Bone marrow aspirate smear — 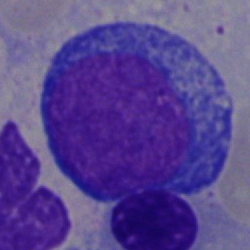
Showing a proerythroblast.